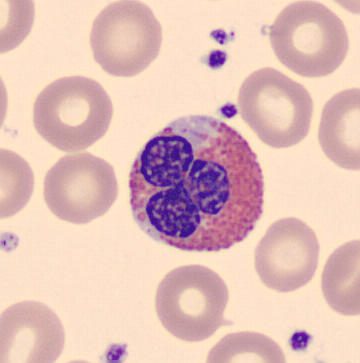
Morphology — eosinophil.